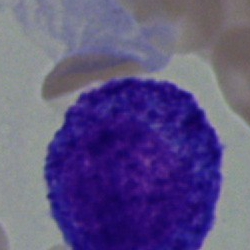
Bone marrow smear showing a progranulocyte.